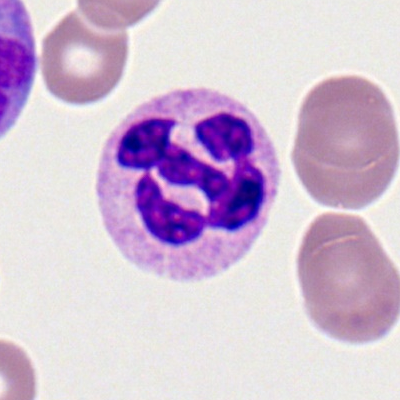
Morphology consistent with a polymorphonuclear neutrophil.